Pappenheim-stained. Bone marrow aspirate smear. 250 by 250 pixels — 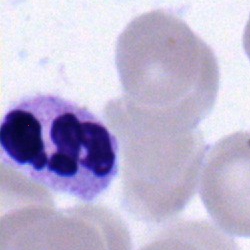 Q: What cell is this?
A: This is a segmented neutrophil.